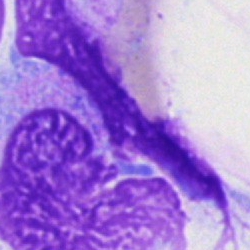Artefact.